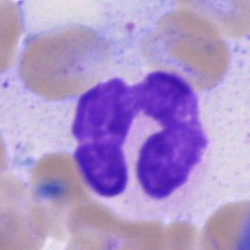 The cell is polymorphonuclear neutrophil.